Brightfield microscopy, 40× oil immersion. Bone marrow smear. MGG-stained
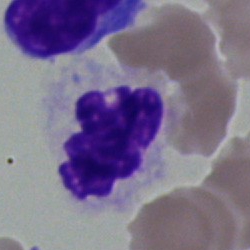 Classification — polymorphonuclear neutrophil.